Bone marrow aspirate smear — 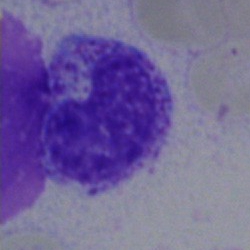Q: What is the morphological classification of this cell?
A: A band-form neutrophil.